Bone marrow smear: 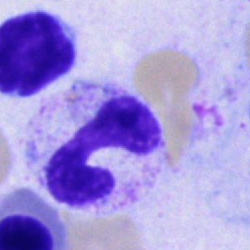

{"cell_type": "neutrophil (segmented)", "lineage": "myeloid"}